Peripheral blood smear: 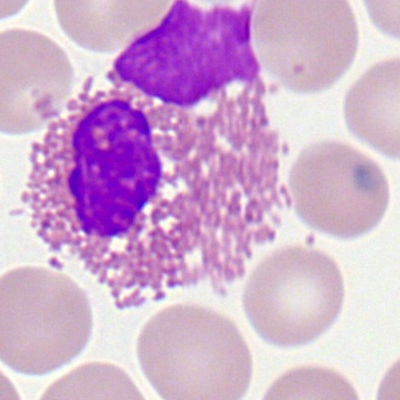Impression → eosinophilic granulocyte.